Bone marrow aspirate smear — 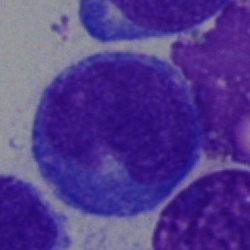 Q: Identify the cell.
A: Monocyte.